Bone marrow smear
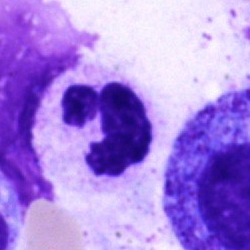

Q: What is the morphological classification of this cell?
A: This is a segmented neutrophil.